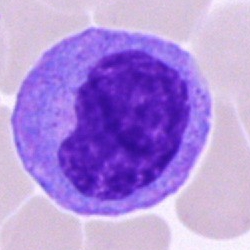Morphology — promyelocyte.